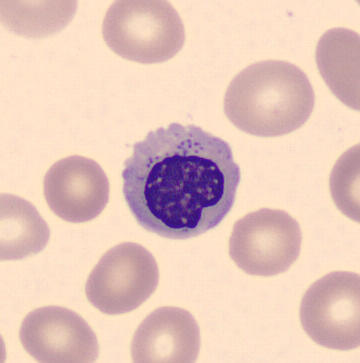 Impression — nucleated red cell.